Single-cell crop · bone marrow smear · 250 by 250 pixels
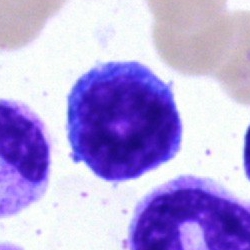Q: Which cell type is shown here?
A: It is a lymphocyte.